Brightfield microscopy, 40× oil immersion · bone marrow aspirate smear · 250×250 px:
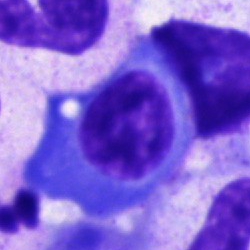Specimen: bone marrow smear.
Morphological class: plasma cell.
Lineage: lymphoid.